Bone marrow smear · 40× objective, oil immersion:
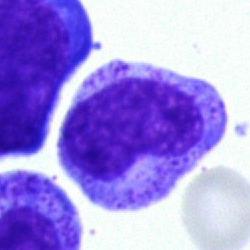
Morphological class = metamyelocyte.